Bone marrow smear
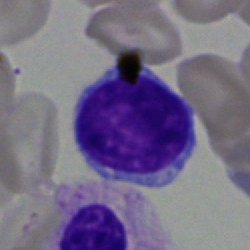Impression → lymphocyte.